Brightfield, 40× oil-immersion objective. Bone marrow aspirate smear
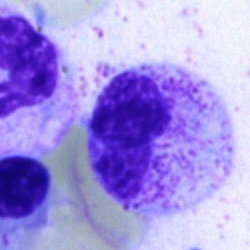 The cell shown is a band neutrophil.